Peripheral blood smear:
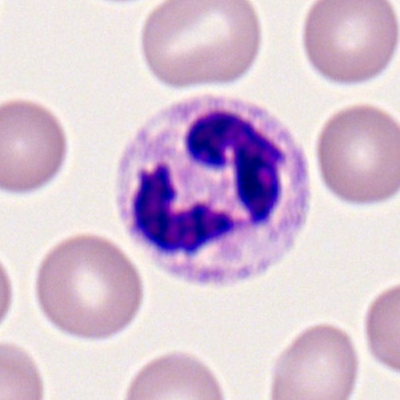 This is a segmented neutrophil.